MGG stain · peripheral blood smear:
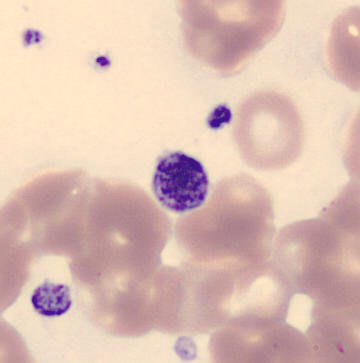Morphology — platelet (thrombocyte).